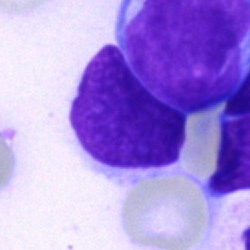Impression — blast.